Bone marrow smear.
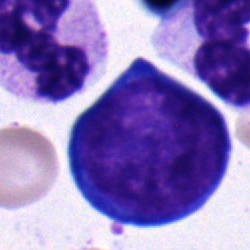Q: What is the morphological classification of this cell?
A: Proerythroblast.